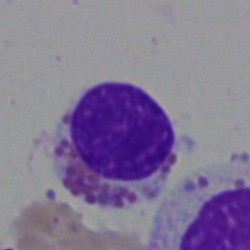

An eosinophil on a bone marrow smear.